Bone marrow aspirate smear
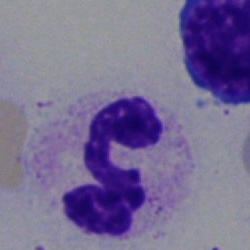

Segmented neutrophil.